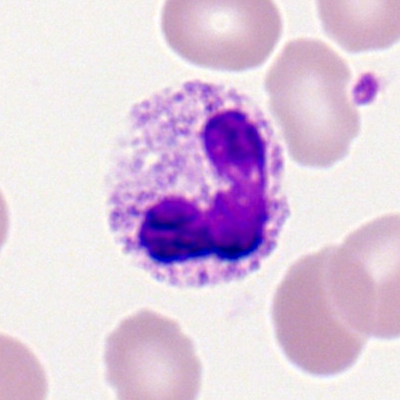Q: Which cell type is shown here?
A: A segmented neutrophil.